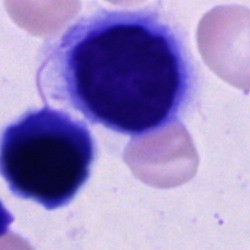 Q: What type of cell is this?
A: This is an unidentifiable cell.